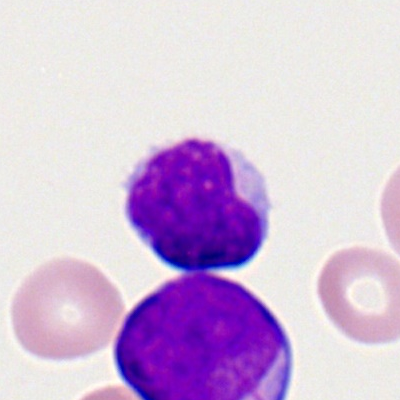

The cell shown is a lymphocyte.